Automated cell imaging (CellaVision DM96); peripheral blood film — 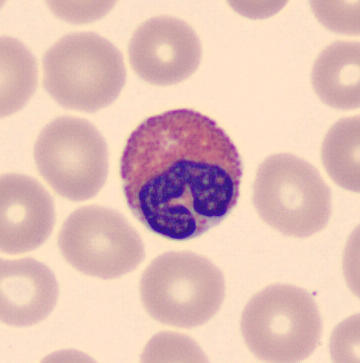The cell shown is an eosinophil.